Bone marrow aspirate smear · Pappenheim-stained.
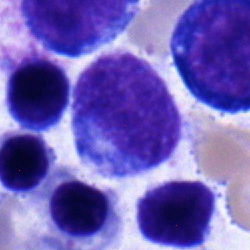 Cell type: progranulocyte.